Pappenheim-stained. Bone marrow smear: 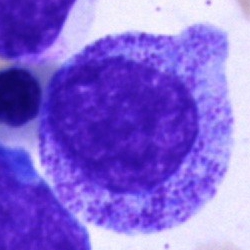
Classification: progranulocyte.